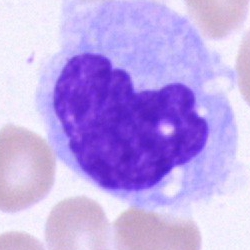 Morphology — monocyte.